40× oil immersion; bone marrow aspirate smear; MGG-stained: 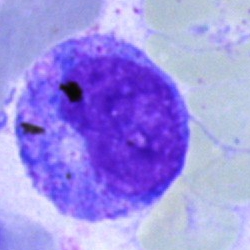 Morphology — progranulocyte.